Bone marrow aspirate smear · cell of interest centered in the field: 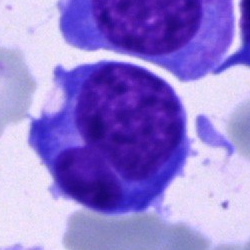 A blast.